Peripheral blood film. Romanowsky stain:
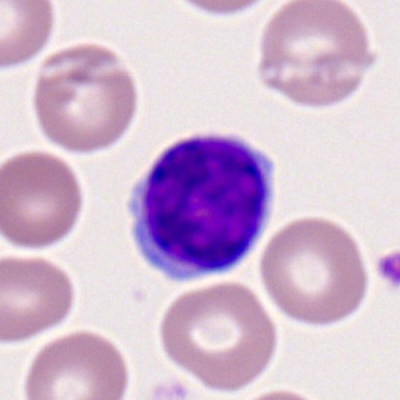 Morphology consistent with a typical lymphocyte.